40× oil immersion. Bone marrow aspirate smear — 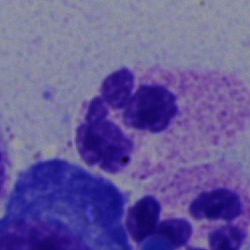Impression — segmented neutrophil.